Bone marrow smear:
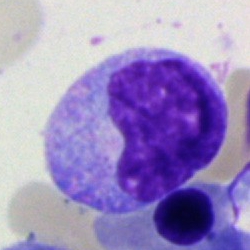
Q: Which cell type is shown here?
A: This is a metamyelocyte.